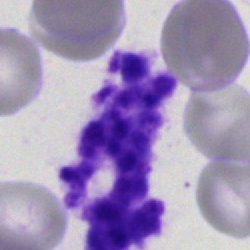
Classification: artefact.